Bone marrow smear
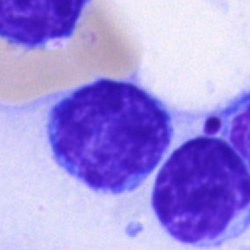 {"cell_type": "lymphocyte", "lineage": "lymphoid"}